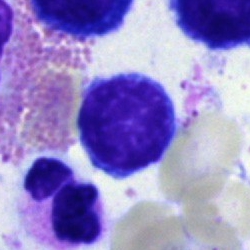
Single-cell crop from a bone marrow smear: lymphocyte.